Bone marrow smear
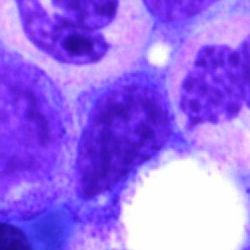 A lymphocyte.